Cropped around one cell; bone marrow aspirate smear; brightfield, 40× oil-immersion objective:
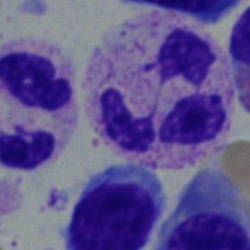

This is a segmented neutrophil.